40× oil immersion. Field centered on one cell. Bone marrow aspirate smear.
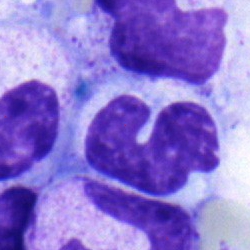

Impression → band-form neutrophil.